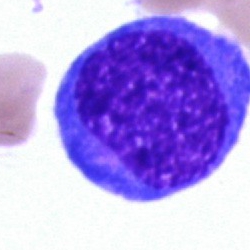

The classification is normoblast.